Peripheral blood film; 400×400 px — 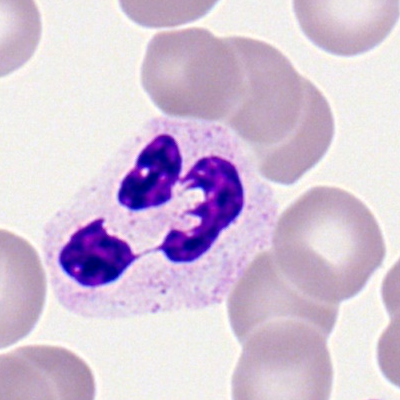

Q: What cell is this?
A: This is a neutrophil (segmented).